Bone marrow smear. 250×250: 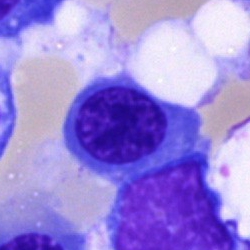

Q: What type of cell is this?
A: This is a nucleated red blood cell.